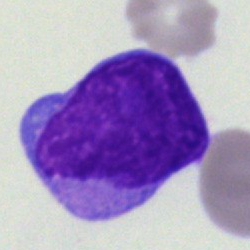Q: Identify the cell.
A: Blast.